Bone marrow aspirate smear. Field centered on one cell — 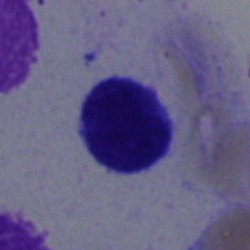

Morphology → lymphocyte.